Bone marrow aspirate smear. Cropped around one cell:
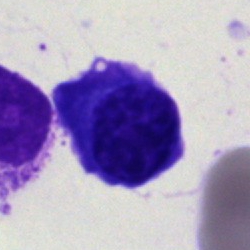Specimen: bone marrow smear.
Cell type: plasmacyte.